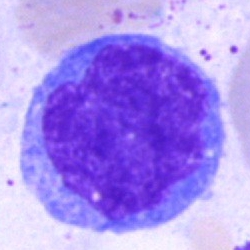
Specimen: bone marrow aspirate smear.
Cell: monocyte.
Lineage: myeloid.